Bone marrow aspirate smear: 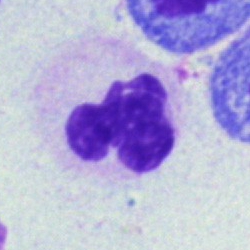 The cell shown is a neutrophil (segmented).